Bone marrow smear:
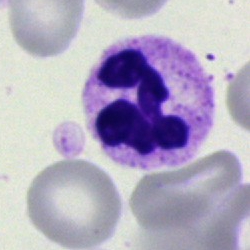

Cell type: segmented neutrophil.